250 by 250 pixels. Bone marrow aspirate smear: 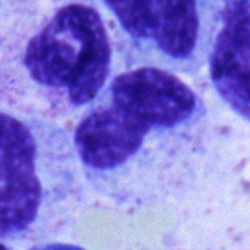Morphology — stab cell.